Bone marrow smear; cell of interest centered in the field; 250 by 250 pixels
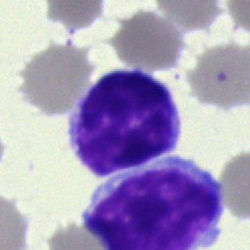 Morphology → lymphocyte.